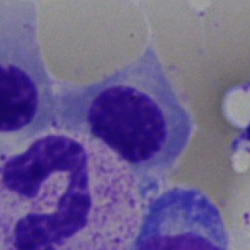 Morphology consistent with an erythroblast.